250×250 px · bone marrow smear.
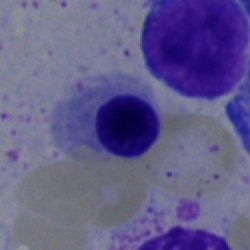The classification is nucleated red blood cell.